250×250 px; bone marrow smear: 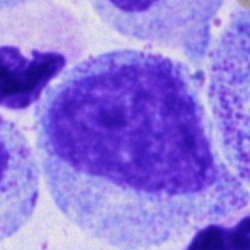

Q: What type of cell is this?
A: A promyelocyte.